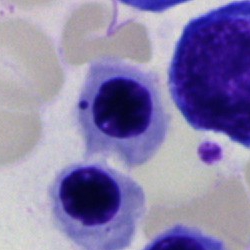Morphological class: nucleated red cell.